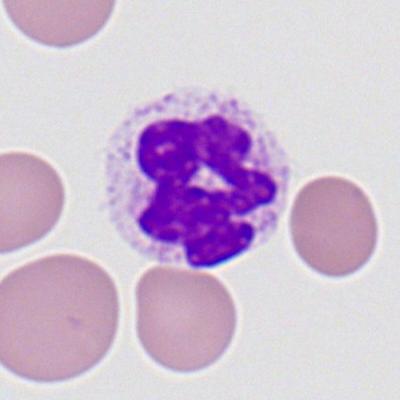{"cell_type": "polymorphonuclear neutrophil", "lineage": "myeloid"}